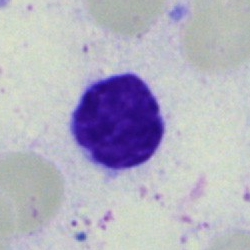
Q: What type of cell is this?
A: It is a lymphocyte.